40× oil immersion; bone marrow smear
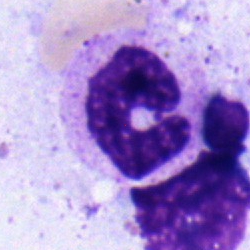
Impression → neutrophil (band).